Bone marrow smear; image size 250×250; May-Grünwald-Giemsa/Pappenheim stain
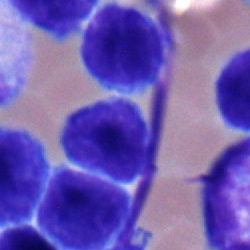 The cell type is lymphocyte.